Bone marrow aspirate smear.
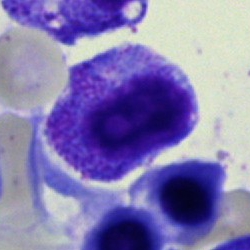Q: What cell is this?
A: This is a myelocyte.